Cropped around one cell. Bone marrow smear — 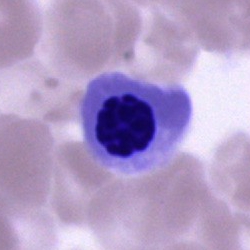

Nucleated red cell.